Bone marrow aspirate smear.
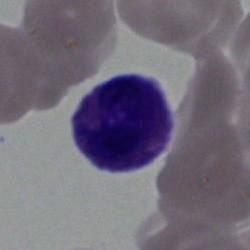Cell type — lymphocyte.